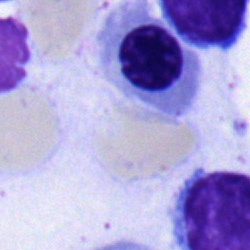Q: What is shown here?
A: It is a nucleated red blood cell.